Bone marrow smear · single-cell crop.
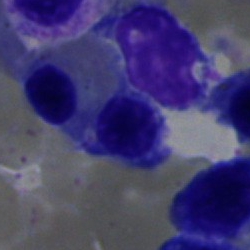Specimen: bone marrow aspirate smear.
Cell: nucleated red blood cell.